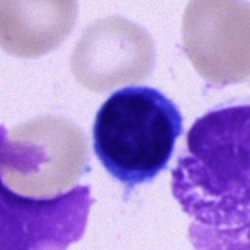 This is a lymphocyte.